250 by 250 pixels; bone marrow smear; brightfield, 40× oil-immersion objective:
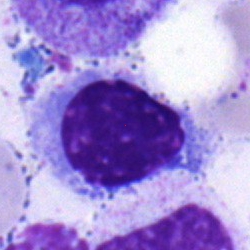
Impression → nucleated red blood cell.